Bone marrow aspirate smear — 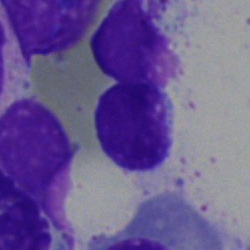

Q: Which cell type is shown here?
A: Lymphocyte.